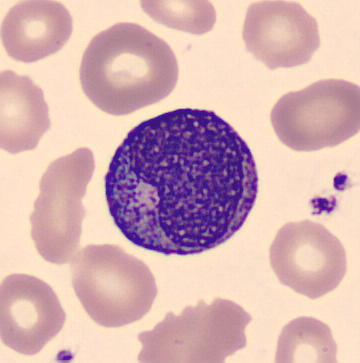 Specimen: peripheral blood film.
Classification: progranulocyte.
Lineage: myeloid.